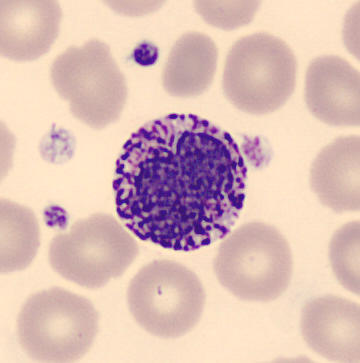
Preparation: Peripheral blood smear.

{"cell_type": "basophil", "lineage": "myeloid"}